Brightfield, 40× oil-immersion objective. Image size 250×250. Bone marrow aspirate smear: 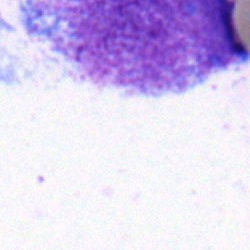
Cell at the center identified as a blast.